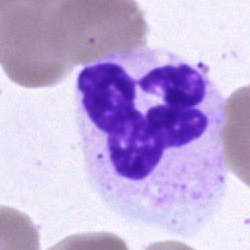The cell shown is a neutrophil (segmented).